Peripheral blood film — 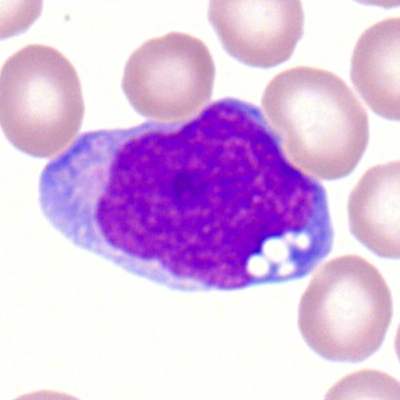

Cell type — myeloid blast.